250×250 px; bone marrow aspirate smear; brightfield microscopy, 40× oil immersion
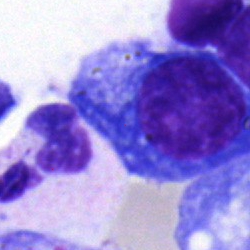

Cell = plasmacyte.